Bone marrow aspirate smear
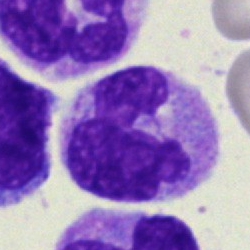

Classification: monocyte.